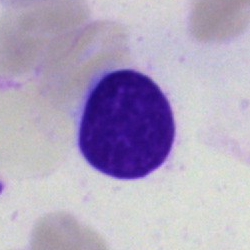
The cell shown is a lymphocyte.